Cropped around one cell; bone marrow smear; brightfield microscopy, 40× oil immersion — 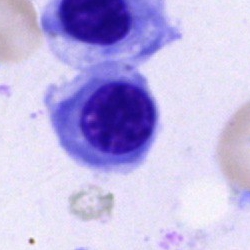 Morphology consistent with a nucleated red cell.